Bone marrow aspirate smear · May-Grünwald-Giemsa stain · 40× oil immersion
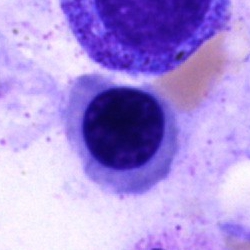Nucleated red blood cell.